Brightfield microscopy, 40× oil immersion; bone marrow aspirate smear: 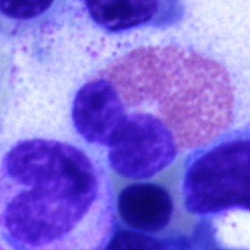Cell at the center identified as an eosinophilic granulocyte.